Bone marrow aspirate smear; May-Grünwald-Giemsa stain.
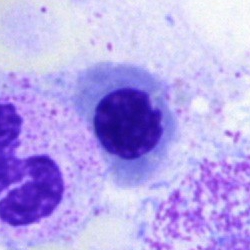

The cell is basophil.